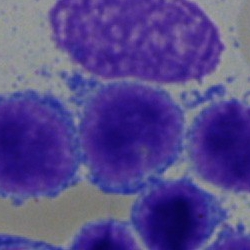Cell — lymphocyte.